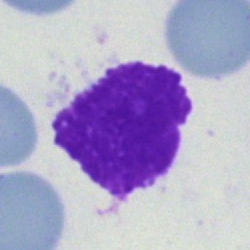
The cell is artefact.